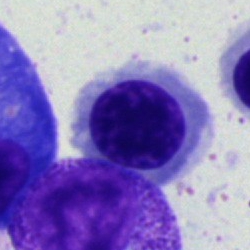

Showing a nucleated red blood cell.